Bone marrow smear — 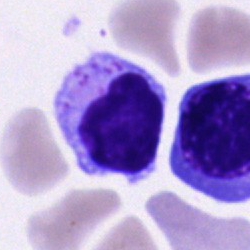

Morphological class: unidentifiable cell.